Bone marrow aspirate smear:
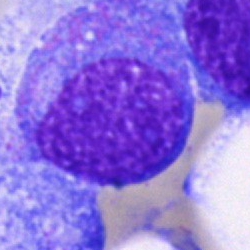

Q: Which cell type is shown here?
A: It is a promyelocyte.